Bone marrow smear · 40× oil immersion:
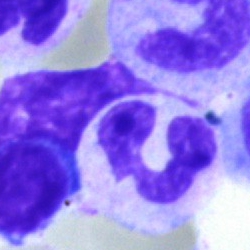 Cell type — neutrophil (segmented).